Bone marrow aspirate smear:
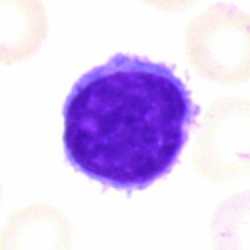

Showing a lymphocyte.